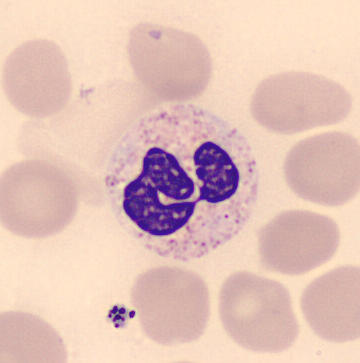

{"cell_type": "polymorphonuclear neutrophil", "lineage": "myeloid"}